Bone marrow smear · May-Grünwald-Giemsa/Pappenheim stain:
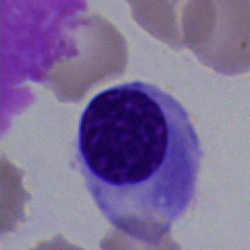This is a nucleated red cell.